Bone marrow smear
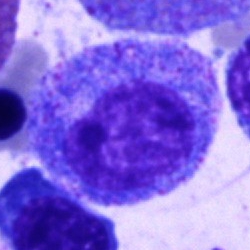
{"cell_type": "promyelocyte"}